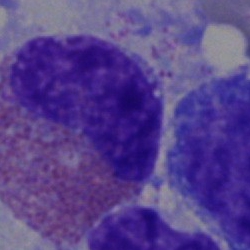 Specimen: bone marrow smear.
Classification: eosinophil.